Cell of interest centered in the field; bone marrow smear — 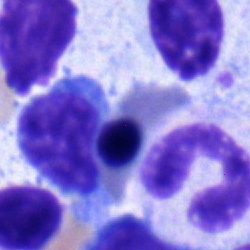

Specimen: bone marrow aspirate smear.
Morphological class: erythroblast.
Lineage: erythroid.